Bone marrow aspirate smear: 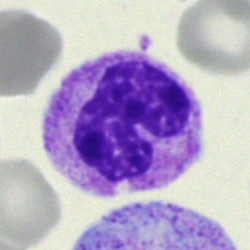 This is a neutrophil (segmented).